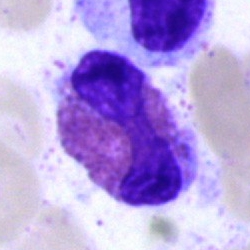Impression — eosinophil.